Bone marrow smear: 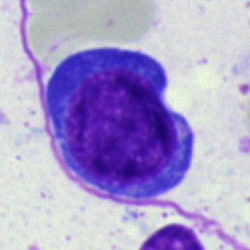Impression — normoblast.